Bone marrow smear. Single-cell crop — 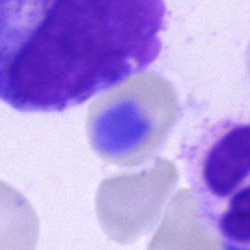
Morphological class — artefact.